Bone marrow aspirate smear. Brightfield microscopy, 40× oil immersion: 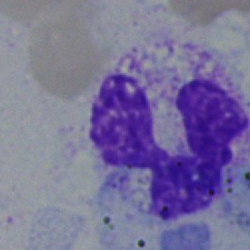 The cell shown is a neutrophil (segmented).